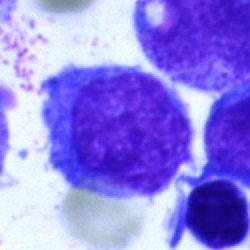

Bone marrow aspirate smear, cell at the center — blast cell.